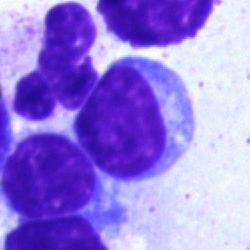
Showing a lymphocyte.